Peripheral blood smear:
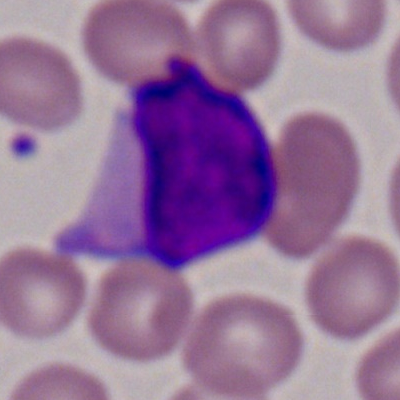Q: What is the morphological classification of this cell?
A: Myeloid blast.